Bone marrow aspirate smear · MGG-stained
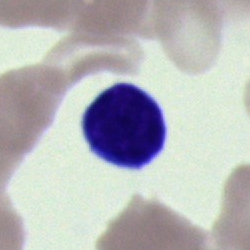
The morphological class is unidentifiable cell.